Bone marrow smear
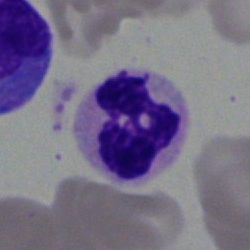

{"cell_type": "neutrophil (segmented)", "lineage": "myeloid"}